Bone marrow aspirate smear · single-cell crop · MGG-stained — 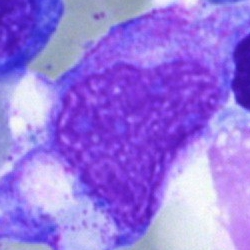
Morphological class: artefact.